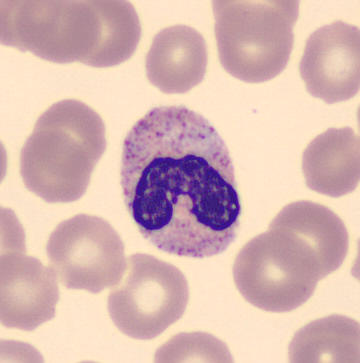 Preparation: Peripheral blood smear. Cell type — neutrophil (band).